Romanowsky-stained. Peripheral blood smear
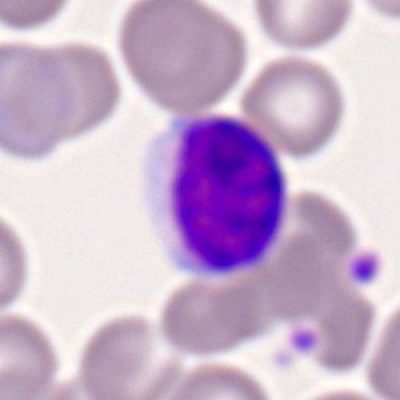 Specimen: peripheral blood smear.
Cell type: lymphocyte.